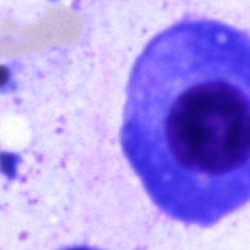

Cell type — plasmacyte.